Peripheral blood film:
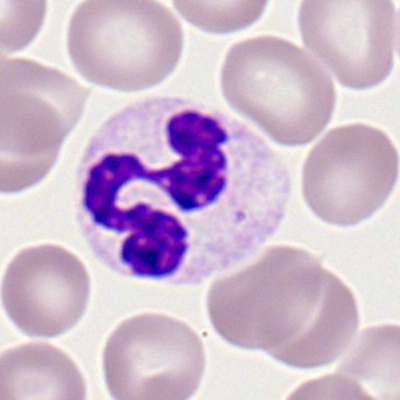Specimen: peripheral blood film.
Cell: segmented neutrophil.
Lineage: myeloid.